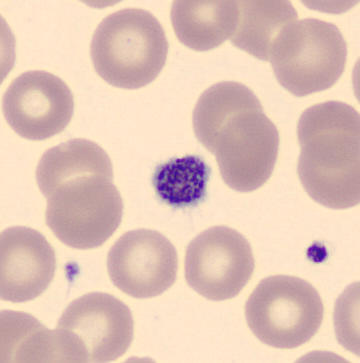

Cell type: platelet (thrombocyte).